Bone marrow aspirate smear — 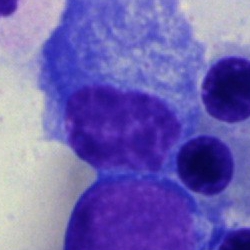Plasma cell.